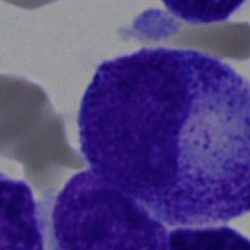
Cell — progranulocyte.